Brightfield, 40× oil-immersion objective · bone marrow aspirate smear: 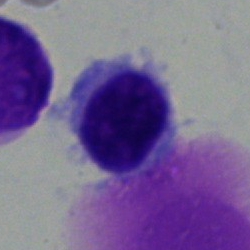Specimen: bone marrow smear.
Cell: hairy cell.
Lineage: lymphoid.